Single-cell crop · bone marrow aspirate smear:
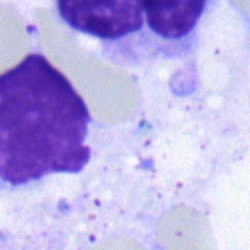
This is a monocyte.